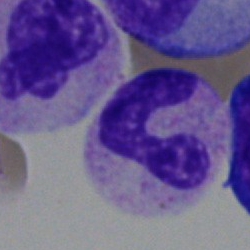Bone marrow smear showing a polymorphonuclear neutrophil.